Bone marrow aspirate smear — 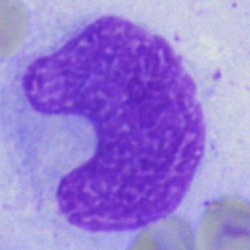 Specimen: bone marrow smear.
Cell: neutrophil (band).